Bone marrow aspirate smear — 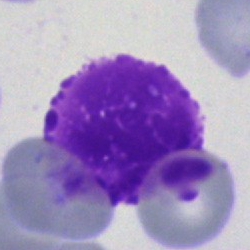
Specimen: bone marrow aspirate smear.
Cell: artefact.